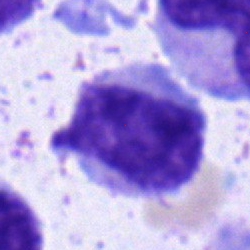
Q: What cell is this?
A: A metamyelocyte.